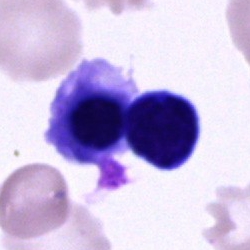 {"cell_type": "nucleated red blood cell", "lineage": "erythroid"}